MGG-stained; bone marrow smear.
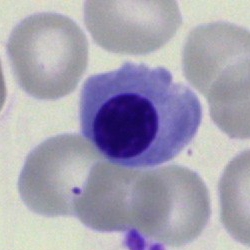
Q: Identify the cell.
A: This is a normoblast.